Bone marrow aspirate smear. 250×250 px.
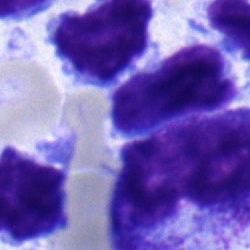 Specimen: bone marrow aspirate smear.
Morphological class: lymphocyte.
Lineage: lymphoid.